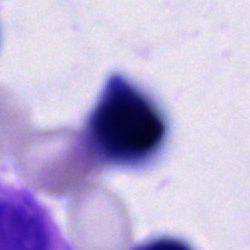 Specimen: bone marrow smear.
Morphological class: unidentifiable cell.